Bone marrow aspirate smear · field centered on one cell · image size 250×250:
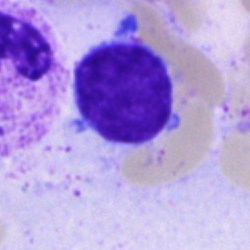
A lymphocyte.